Bone marrow aspirate smear · brightfield microscopy, 40× oil immersion
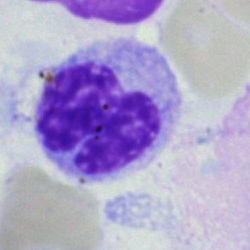

Classification — monocyte.